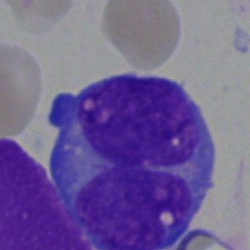
Cell type: blast.